Bone marrow aspirate smear; 40× oil immersion
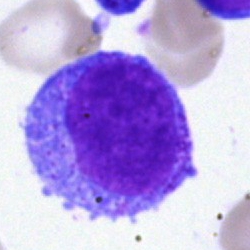

Q: What is the morphological classification of this cell?
A: This is a promyelocyte.